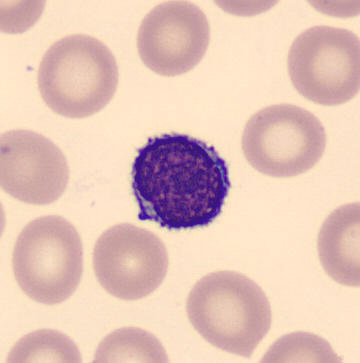
Preparation: Imaged on a CellaVision DM96 analyser; peripheral blood film.

Cell — lymphocyte.